Bone marrow aspirate smear. 40× oil immersion
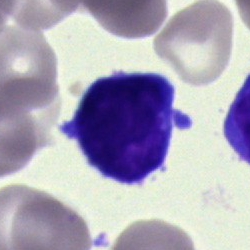
Showing a lymphocyte.